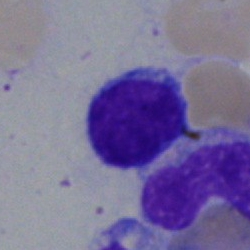
Q: What is the morphological classification of this cell?
A: Lymphocyte.